Brightfield, 40× oil-immersion objective · bone marrow aspirate smear — 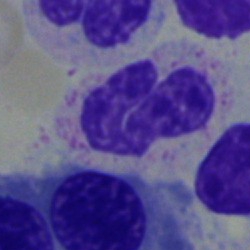Showing a stab cell.